Bone marrow smear:
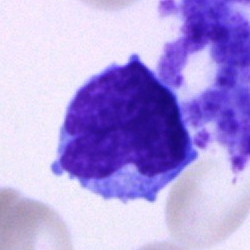
Impression — lymphocyte.